40× objective, oil immersion; field centered on one cell; bone marrow aspirate smear:
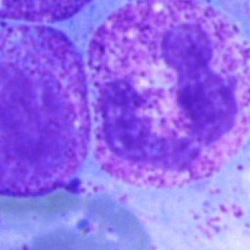

Showing a polymorphonuclear neutrophil.